Bone marrow aspirate smear: 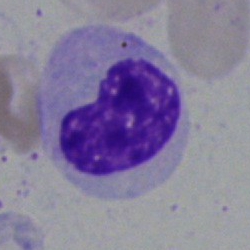
Q: What is shown here?
A: It is a band neutrophil.